Bone marrow smear:
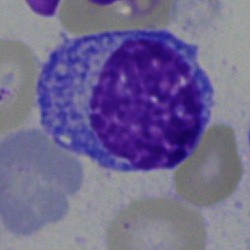
The cell shown is a plasmacyte.